Bone marrow aspirate smear. 40× oil immersion.
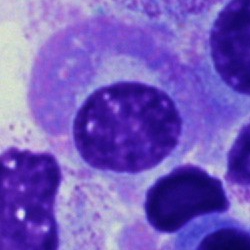Q: Which cell type is shown here?
A: It is a plasmacyte.